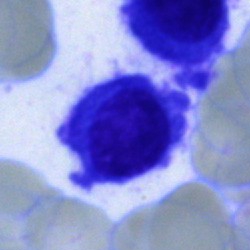 Q: What is shown here?
A: A plasma cell.